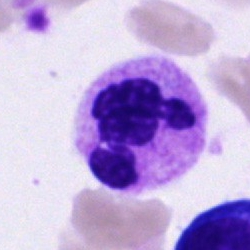
Cell: segmented neutrophil.